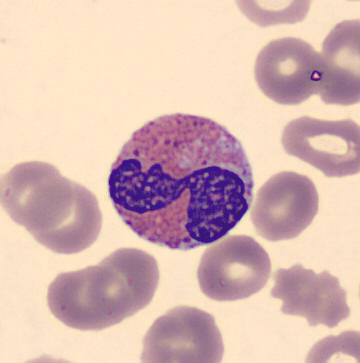Q: Which cell type is shown here?
A: It is an eosinophil.